May-Grünwald-Giemsa stain; bone marrow smear — 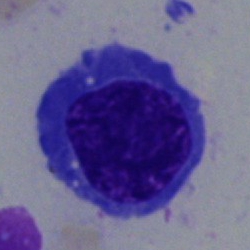 Specimen: bone marrow aspirate smear.
Classification: erythroblast.
Lineage: erythroid.